Peripheral blood film: 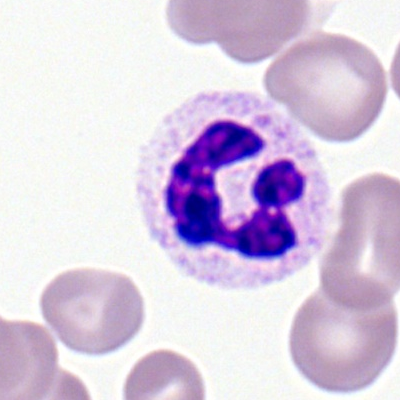

Classification — polymorphonuclear neutrophil.